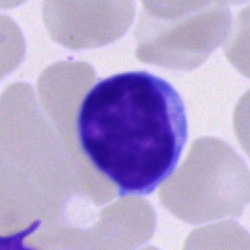Specimen: bone marrow smear.
Morphological class: lymphocyte.
Lineage: lymphoid.